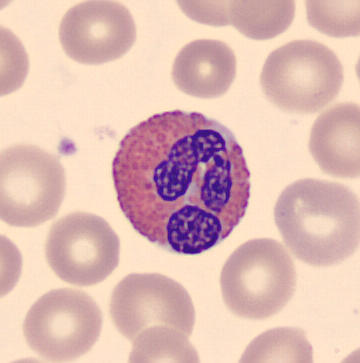

Peripheral blood film. {"cell_type": "eosinophilic granulocyte", "lineage": "myeloid"}